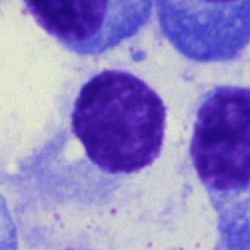
This is a lymphocyte.